Bone marrow smear.
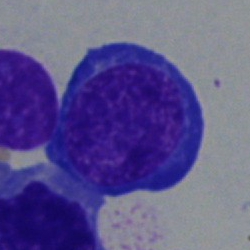Q: Identify the cell.
A: This is a nucleated red blood cell.